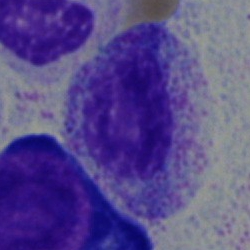

Specimen: bone marrow aspirate smear.
Classification: myelocyte.
Lineage: myeloid.